250 by 250 pixels. Bone marrow smear.
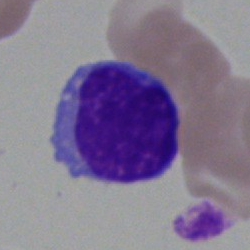This is a lymphocyte.